May-Grünwald-Giemsa stain · bone marrow smear · field centered on one cell:
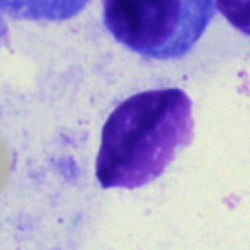

Q: What is shown here?
A: It is an artifact.